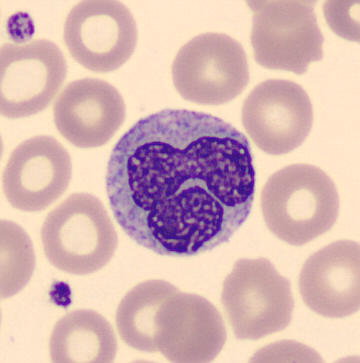Peripheral blood film; 360 by 363 pixels.

Classification: monocyte.